Bone marrow smear.
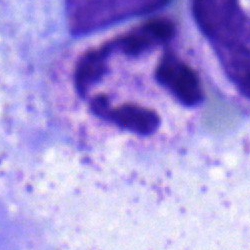

The cell shown is a segmented neutrophil.